100× objective, oil immersion · peripheral blood film — 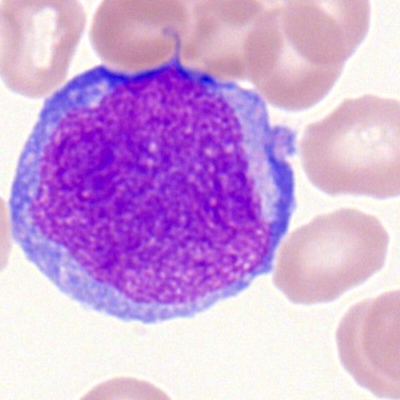 Specimen: peripheral blood film.
Morphological class: myeloid blast.
Lineage: myeloid.